Peripheral blood smear. CellaVision DM96 digital cell image. May Grünwald-Giemsa stain: 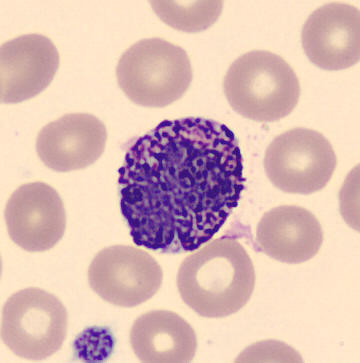 Cell type — basophilic granulocyte.